Bone marrow smear
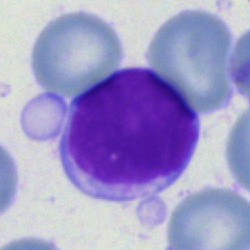Morphology consistent with a lymphocyte.